Bone marrow aspirate smear
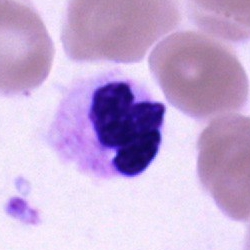

Showing a polymorphonuclear neutrophil.